Bone marrow aspirate smear.
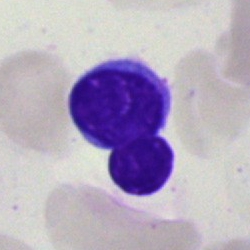 Impression → lymphocyte.